Bone marrow smear · 40× objective, oil immersion
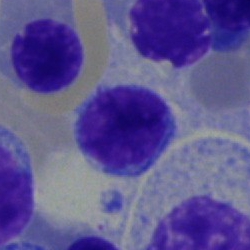Morphology → lymphocyte.